Bone marrow aspirate smear
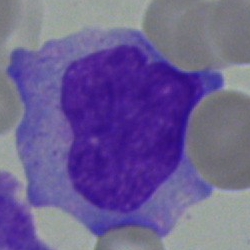

Cell: monocyte.